Brightfield, 40× oil-immersion objective · bone marrow aspirate smear · 250×250 px:
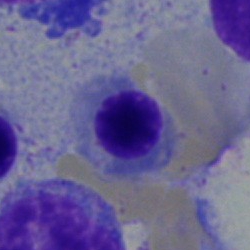
Cell: nucleated red cell.